Bone marrow smear:
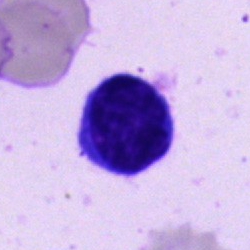
Specimen: bone marrow smear.
Cell: lymphocyte.